Bone marrow aspirate smear.
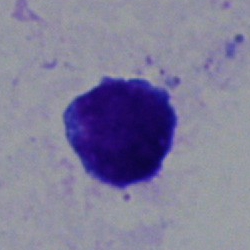The morphological class is lymphocyte.